Bone marrow smear.
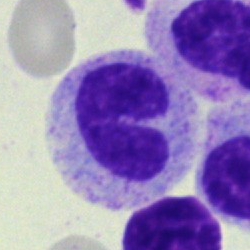 This is a band neutrophil.